May-Grünwald-Giemsa stain; bone marrow smear.
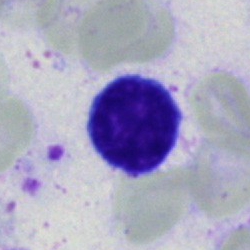The morphological class is lymphocyte.